Bone marrow aspirate smear — 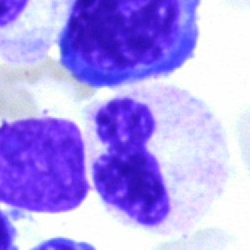{"cell_type": "polymorphonuclear neutrophil"}